Bone marrow aspirate smear; 40× objective, oil immersion:
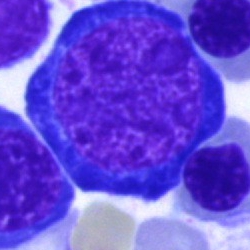
Q: What is shown here?
A: This is a nucleated red cell.